Bone marrow smear · 250×250 · cropped around one cell — 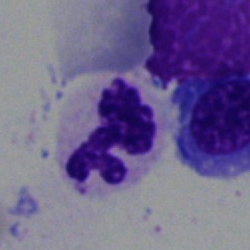The cell shown is a neutrophil (segmented).